Brightfield, 40× oil-immersion objective · bone marrow aspirate smear:
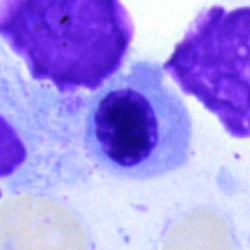Nucleated red cell.